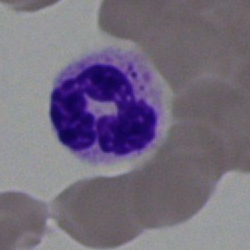 Morphology — neutrophil (segmented).